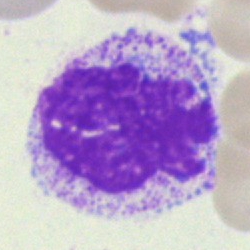{"cell_type": "myelocyte"}